May-Grünwald-Giemsa/Pappenheim stain; bone marrow aspirate smear — 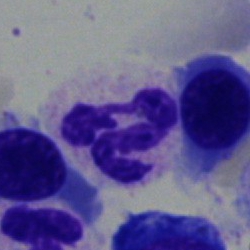
Morphological class: segmented neutrophil.